Bone marrow smear · single-cell crop.
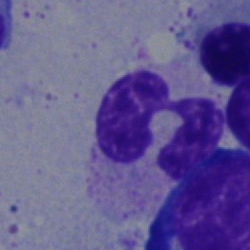 Q: Identify the cell.
A: It is a polymorphonuclear neutrophil.